Bone marrow aspirate smear
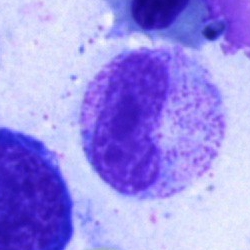

Specimen: bone marrow smear.
Classification: neutrophil (band).